Pappenheim-stained; bone marrow smear; cell of interest centered in the field:
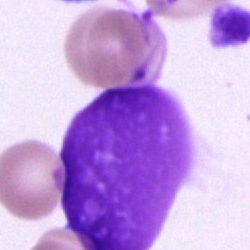Artefact.